Field centered on one cell. MGG-stained. Bone marrow smear.
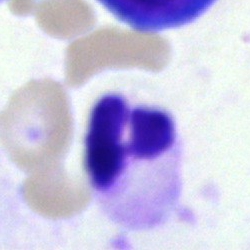
Cell at the center identified as a segmented neutrophil.